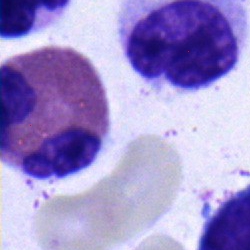 Cell at the center identified as an eosinophil.